May-Grünwald-Giemsa stain; bone marrow aspirate smear:
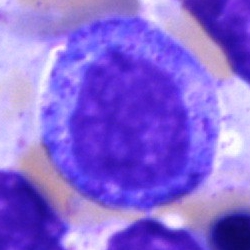 Q: What type of cell is this?
A: A promyelocyte.